Bone marrow aspirate smear · 250 by 250 pixels · 40× objective, oil immersion: 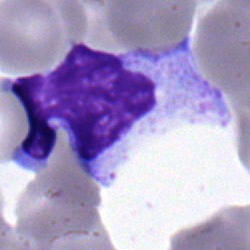

This is a myelocyte.